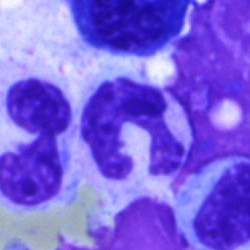

The classification is polymorphonuclear neutrophil.